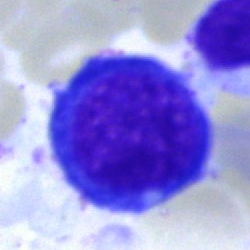

Single-cell crop from a bone marrow smear: nucleated red blood cell.